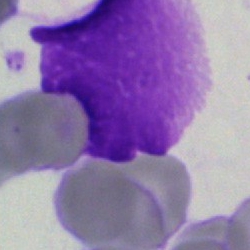

Q: What is shown here?
A: It is an artefact.